Bone marrow smear — 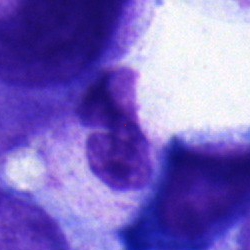
Specimen: bone marrow aspirate smear.
Cell type: polymorphonuclear neutrophil.
Lineage: myeloid.